Bone marrow aspirate smear — 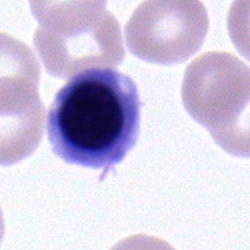Impression — nucleated red blood cell.